Bone marrow smear; cell of interest centered in the field:
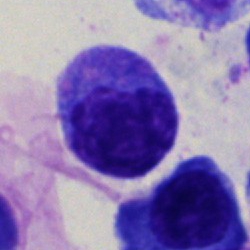

Specimen: bone marrow aspirate smear.
Classification: monocyte.
Lineage: myeloid.